Bone marrow smear; 250×250
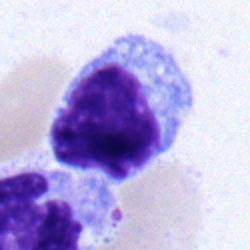 A lymphocyte.